Bone marrow aspirate smear · image size 250×250:
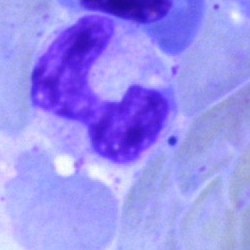 The cell shown is a band-form neutrophil.